Bone marrow aspirate smear:
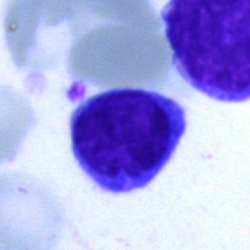

Morphology consistent with a lymphocyte.